Image size 250×250. Bone marrow aspirate smear. Brightfield, 40× oil-immersion objective — 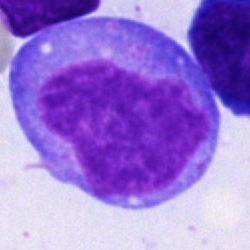

The classification is blast cell.